40× oil immersion. Bone marrow aspirate smear: 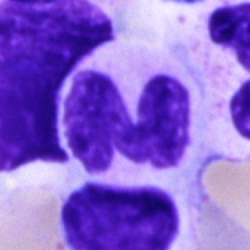
Morphology consistent with a neutrophil (segmented).